Bone marrow smear
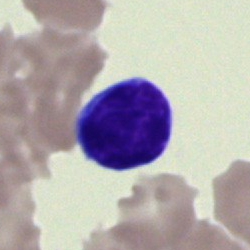Impression → lymphocyte.